Bone marrow smear
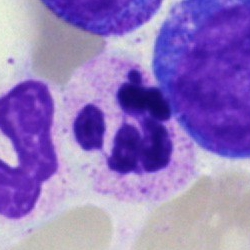{"cell_type": "segmented neutrophil", "lineage": "myeloid"}